Bone marrow smear: 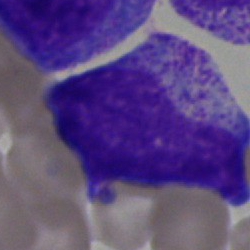
Cell at the center identified as a myelocyte.